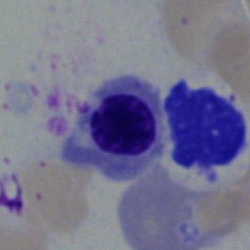Morphology → normoblast.